Bone marrow smear. 250×250 px: 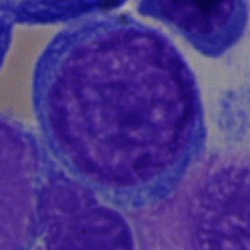

The cell is blast cell.